Bone marrow smear. Image size 250×250:
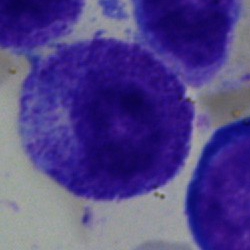

Morphology — progranulocyte.